Bone marrow smear.
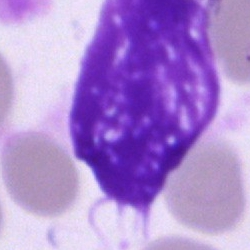Specimen: bone marrow aspirate smear.
Cell type: artefact.